Bone marrow aspirate smear — 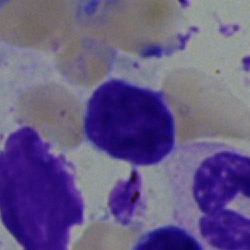

Showing a lymphocyte.